Bone marrow smear · May-Grünwald-Giemsa stain:
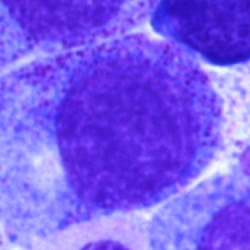
Specimen: bone marrow smear.
Cell type: myelocyte.
Lineage: myeloid.